MGG-stained · bone marrow aspirate smear.
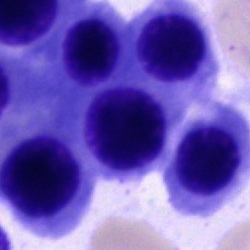

Impression → erythroblast.